Bone marrow aspirate smear — 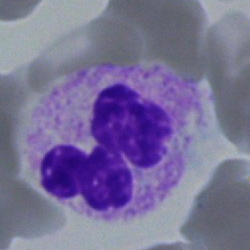The cell shown is a segmented neutrophil.